250×250 · bone marrow smear:
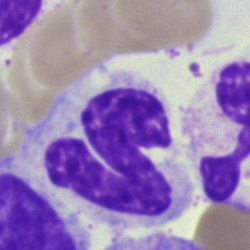 Cell — neutrophil (segmented).